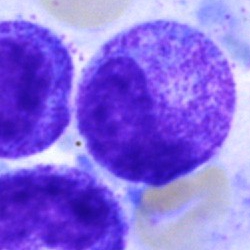
The cell shown is a progranulocyte.